Bone marrow smear.
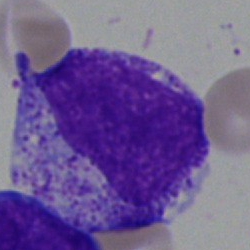 Q: What cell is this?
A: A myelocyte.